Bone marrow smear · brightfield microscopy, 40× oil immersion — 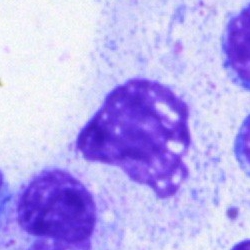

Morphology — artefact.